Bone marrow aspirate smear; 250×250:
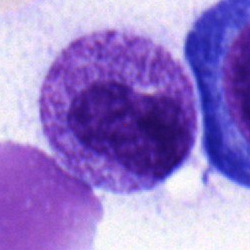

Specimen: bone marrow aspirate smear.
Cell: myelocyte.